May-Grünwald-Giemsa stain · bone marrow smear
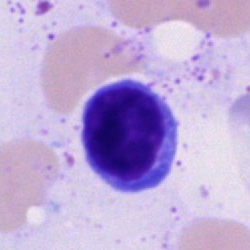 Q: Identify the cell.
A: It is a lymphocyte.